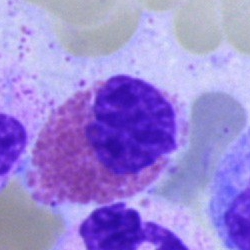Q: Which cell type is shown here?
A: Eosinophilic granulocyte.